Single-cell crop. Brightfield microscopy, 40× oil immersion. Bone marrow smear
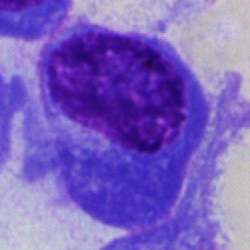 Impression → plasma cell.